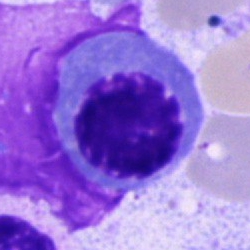{"cell_type": "nucleated red blood cell"}